Bone marrow smear · MGG-stained.
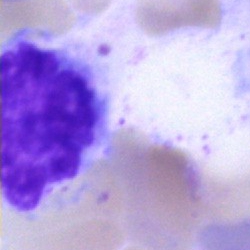Morphological class — artifact.